Bone marrow smear. Brightfield microscopy, 40× oil immersion: 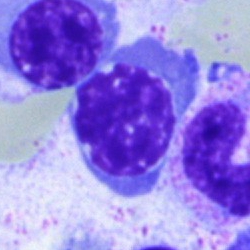Specimen: bone marrow smear.
Classification: erythroblast.